Single-cell crop. Bone marrow aspirate smear — 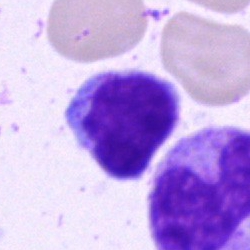
The cell shown is a lymphocyte.